Bone marrow aspirate smear. Cropped around one cell:
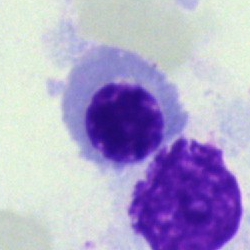

Cell — normoblast.